Bone marrow aspirate smear. 40× oil immersion — 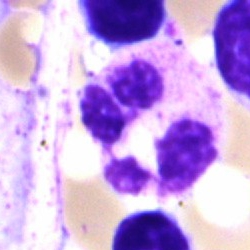Morphology — segmented neutrophil.